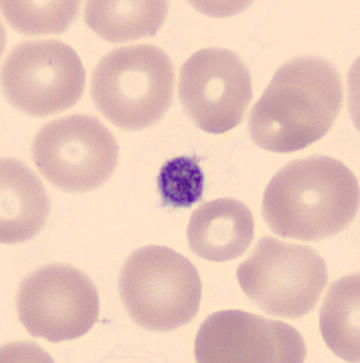 Specimen: peripheral blood smear.
Morphological class: thrombocyte.